Bone marrow aspirate smear
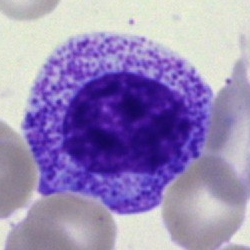The cell type is myelocyte.